Field centered on one cell; bone marrow smear.
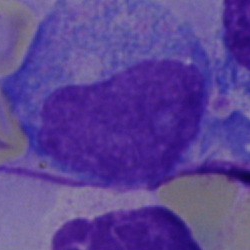The cell shown is a blast.